Bone marrow smear — 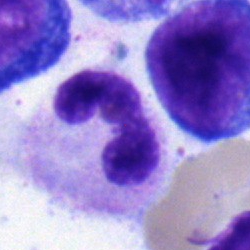Cell at the center identified as a band-form neutrophil.